Bone marrow aspirate smear. 40× objective, oil immersion. Cell of interest centered in the field
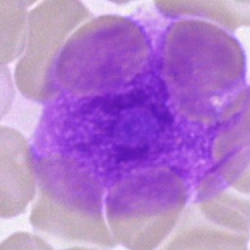
Q: What is shown here?
A: An artefact.